Single-cell crop · bone marrow smear — 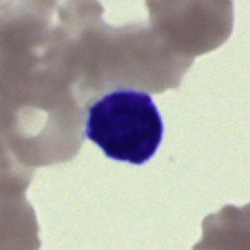
{"cell_type": "lymphocyte", "lineage": "lymphoid"}